Bone marrow smear · single-cell crop · May-Grünwald-Giemsa stain.
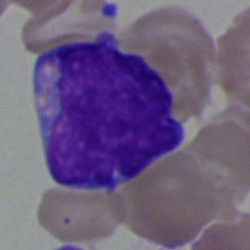Morphological class — blast.